Bone marrow aspirate smear.
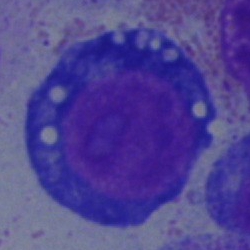The cell is pronormoblast.